MGG-stained. Single-cell crop. Bone marrow smear.
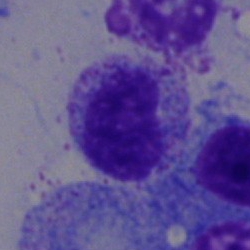
The cell shown is a myelocyte.